Bone marrow smear: 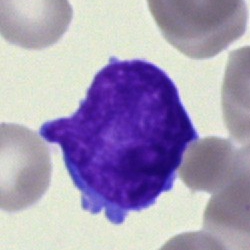

Classification — blast cell.